Bone marrow aspirate smear
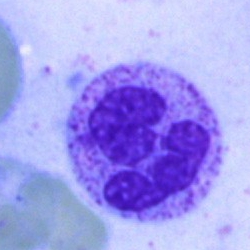

Q: What is the morphological classification of this cell?
A: Polymorphonuclear neutrophil.